Bone marrow smear
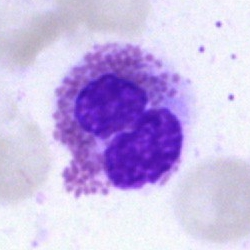

Morphological class: eosinophilic granulocyte.